Bone marrow smear: 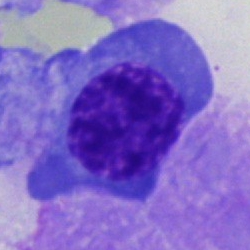

Cell: nucleated red blood cell.